Bone marrow aspirate smear.
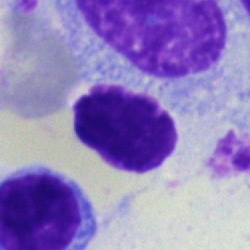
Q: What is shown here?
A: An artifact.